Bone marrow aspirate smear — 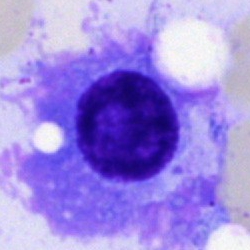 Specimen: bone marrow smear.
Morphological class: plasma cell.
Lineage: lymphoid.